Cropped around one cell · bone marrow aspirate smear:
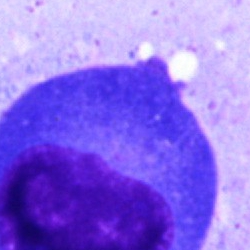 A plasmacyte.